Brightfield, 40× oil-immersion objective; bone marrow smear
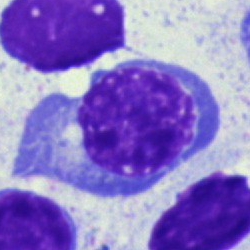 The cell type is normoblast.